Bone marrow aspirate smear. MGG-stained
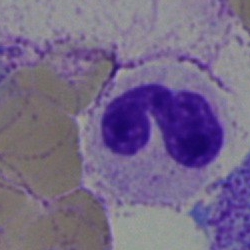 Q: Which cell type is shown here?
A: This is a band-form neutrophil.